Bone marrow smear.
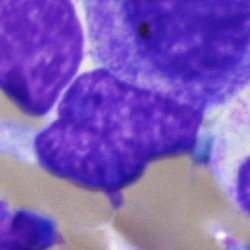 Classification — promyelocyte.